250×250 px · bone marrow smear.
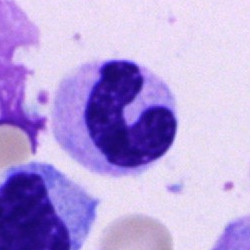 The cell type is neutrophil (band).